Bone marrow smear:
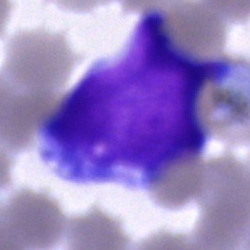 Cell at the center identified as a blast.